May-Grünwald-Giemsa/Pappenheim stain; bone marrow aspirate smear
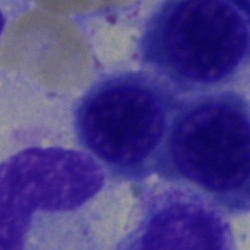

Specimen: bone marrow smear.
Morphological class: erythroblast.
Lineage: erythroid.